Bone marrow smear
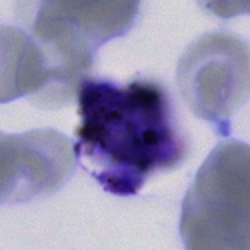Morphology → artefact.